Bone marrow aspirate smear: 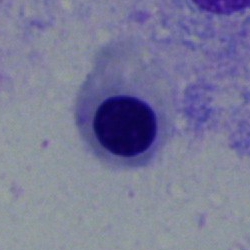
Showing an erythroblast.